Peripheral blood smear; image size 400×400:
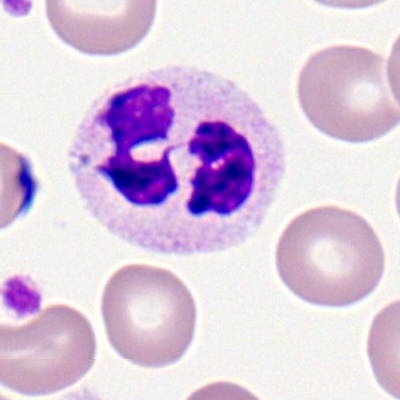

The morphological class is neutrophil (segmented).